250×250. Bone marrow aspirate smear. 40× oil immersion:
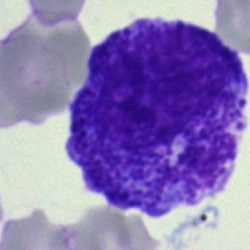

A progranulocyte.